Bone marrow smear — 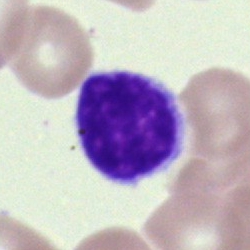
Showing a lymphocyte.